Peripheral blood film:
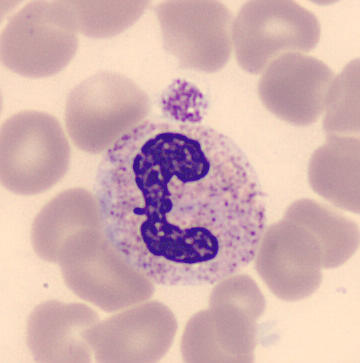
Cell type: segmented neutrophil.